Bone marrow aspirate smear
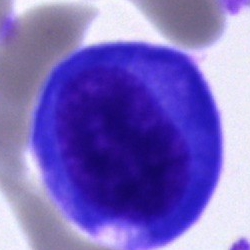

Q: What cell is this?
A: Plasma cell.